Bone marrow aspirate smear. May-Grünwald-Giemsa/Pappenheim stain: 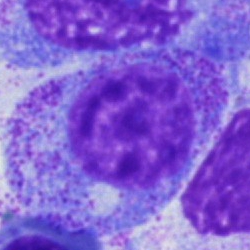 This is a myelocyte.